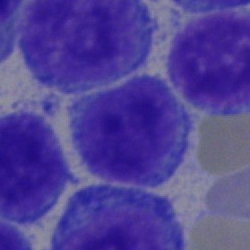 Specimen: bone marrow aspirate smear.
Morphological class: lymphocyte.
Lineage: lymphoid.